Bone marrow aspirate smear: 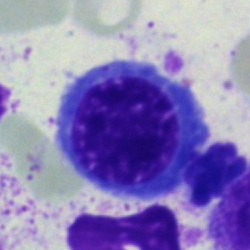Morphology → normoblast.